Bone marrow smear · 40× objective, oil immersion: 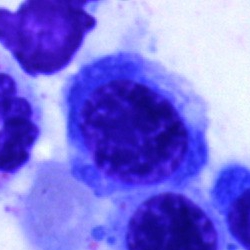 The cell is erythroblast.